Cell of interest centered in the field; 40× oil immersion; bone marrow smear — 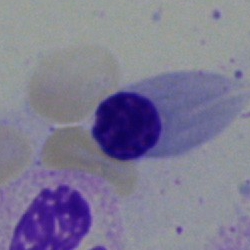Morphology consistent with an erythroblast.